Bone marrow smear: 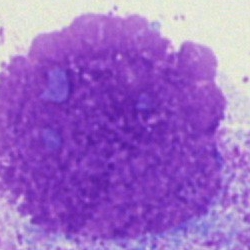 Q: What is shown here?
A: Artefact.